Brightfield, 40× oil-immersion objective · bone marrow smear:
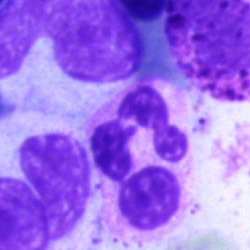
Q: What is the morphological classification of this cell?
A: Neutrophil (segmented).